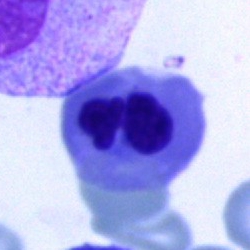 Showing a nucleated red cell.